Pappenheim-stained; bone marrow smear — 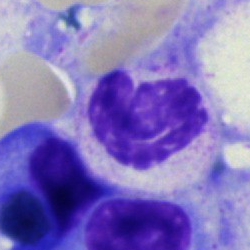
{"cell_type": "neutrophil (segmented)"}